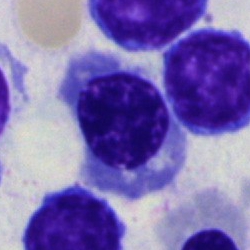
{"cell_type": "erythroblast", "lineage": "erythroid"}